Bone marrow smear: 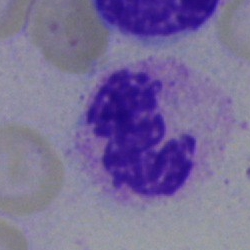 The cell is neutrophil (segmented).